May-Grünwald-Giemsa/Pappenheim stain. Bone marrow smear. Cropped around one cell — 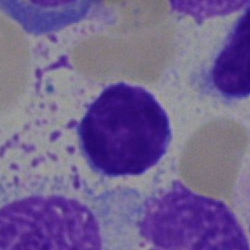

Q: What type of cell is this?
A: Lymphocyte.